Peripheral blood smear
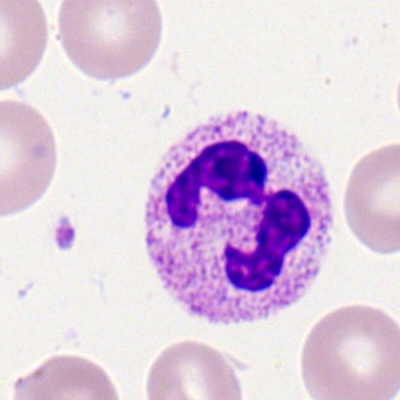 Q: What cell is this?
A: This is a neutrophil (segmented).